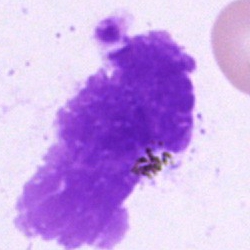

Morphology — artefact.